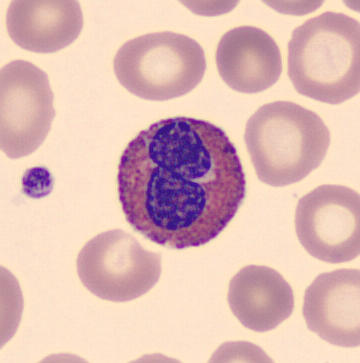Cropped around one cell. Peripheral blood film.

Morphological class = eosinophil.